Single-cell crop · peripheral blood smear.
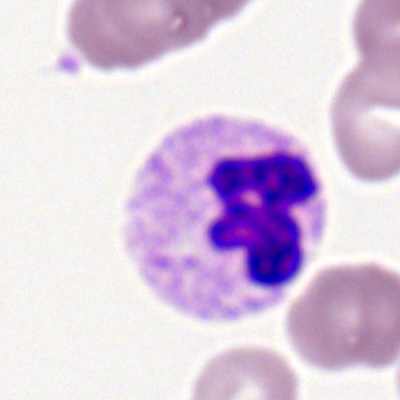Cell = segmented neutrophil.